Bone marrow smear — 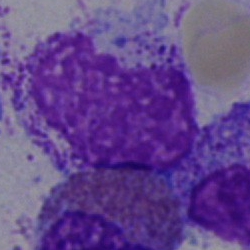 Morphology — artifact.